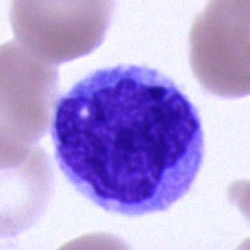
A monocyte.